Image size 250×250. Field centered on one cell. Bone marrow aspirate smear
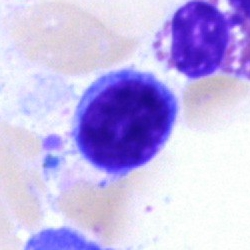

Morphological class = lymphocyte.